Bone marrow smear: 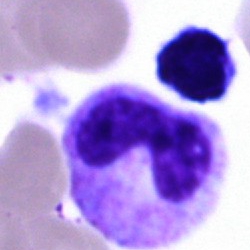 Q: What is shown here?
A: It is a stab cell.